Bone marrow smear — 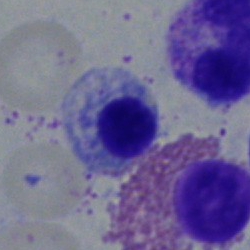

Specimen: bone marrow smear.
Classification: nucleated red cell.